Bone marrow smear: 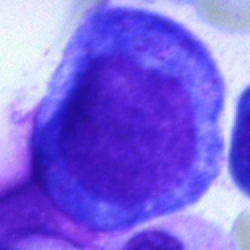Cell at the center identified as a promyelocyte.